Bone marrow aspirate smear — 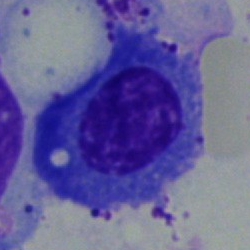 Showing a plasma cell.